Bone marrow aspirate smear · Pappenheim-stained · 250×250 px
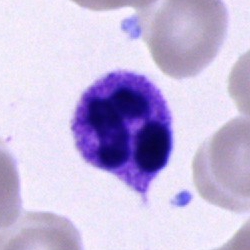

This is a polymorphonuclear neutrophil.